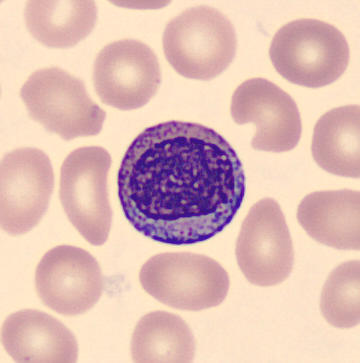 Peripheral blood film. Imaged on a CellaVision DM96 analyser. MGG stain.
Morphology consistent with a myelocyte.